Bone marrow aspirate smear
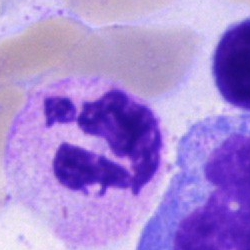 Morphology consistent with a segmented neutrophil.